Bone marrow aspirate smear. May-Grünwald-Giemsa/Pappenheim stain. 250 by 250 pixels:
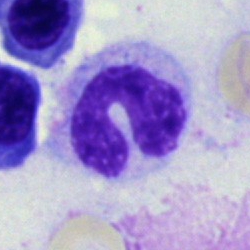{"cell_type": "neutrophil (segmented)", "lineage": "myeloid"}